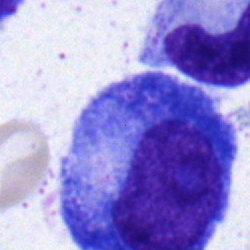
Bone marrow smear showing a promyelocyte.